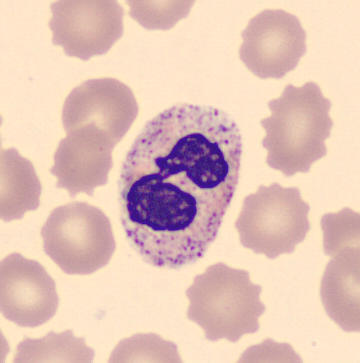
Specimen: peripheral blood film.
Cell: polymorphonuclear neutrophil.